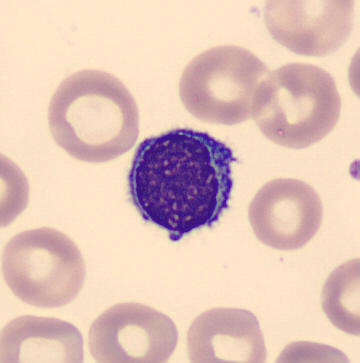

Showing a lymphocyte.